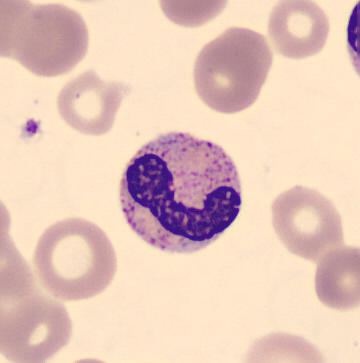 Cell type = stab cell.